Bone marrow smear. 40× objective, oil immersion: 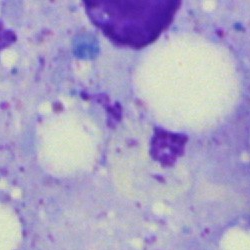 Specimen: bone marrow smear.
Classification: artifact.